Bone marrow smear · single-cell crop · MGG-stained
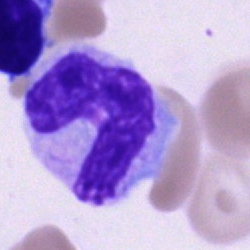

Q: Which cell type is shown here?
A: It is a neutrophil (band).